May-Grünwald-Giemsa/Pappenheim stain; image size 250×250; bone marrow aspirate smear:
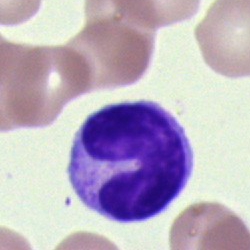Q: What is the morphological classification of this cell?
A: It is a stab cell.